CellaVision DM96 · peripheral blood smear
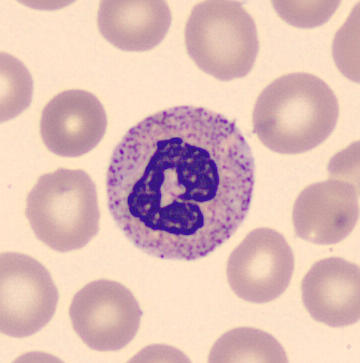

The cell type is neutrophil (segmented).